Bone marrow aspirate smear: 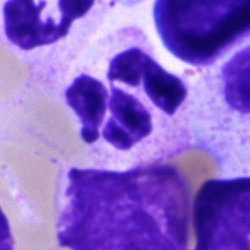Impression — segmented neutrophil.